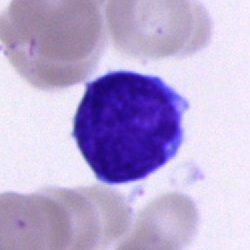

Bone marrow smear showing a lymphocyte.